Bone marrow aspirate smear · 250×250 px
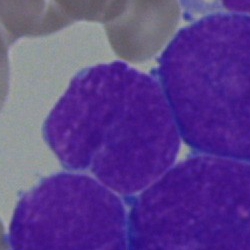 Showing a blast.